Pappenheim-stained; bone marrow aspirate smear; image size 250×250.
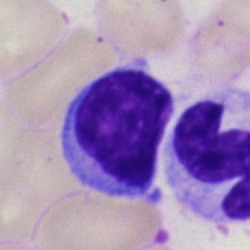 This is a lymphocyte.